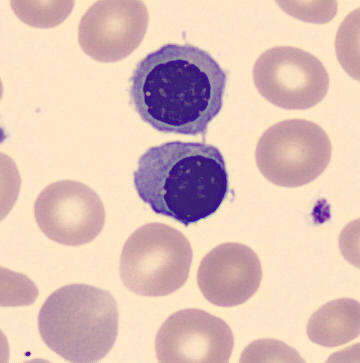

Image: Peripheral blood film.

The cell type is nucleated red cell.